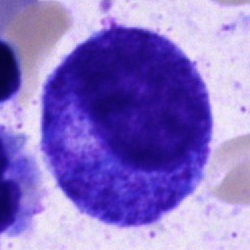
The cell type is progranulocyte.